Bone marrow smear.
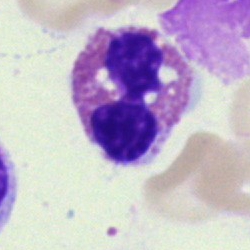

Q: What type of cell is this?
A: It is a basophil.